Bone marrow smear:
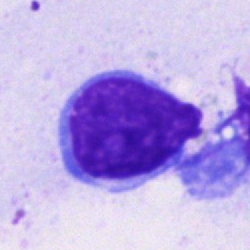

A lymphocyte.